Bone marrow smear; 250 by 250 pixels — 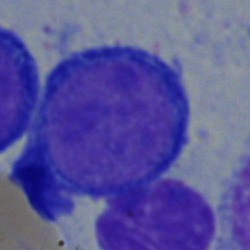Q: What cell is this?
A: It is a pronormoblast.